MGG-stained. Bone marrow aspirate smear.
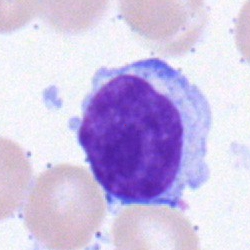Morphology → lymphocyte.